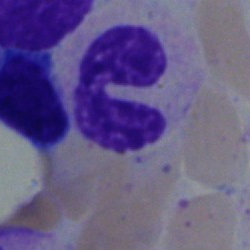

Q: What is shown here?
A: Band-form neutrophil.